Bone marrow smear
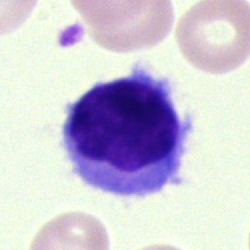A hairy cell.